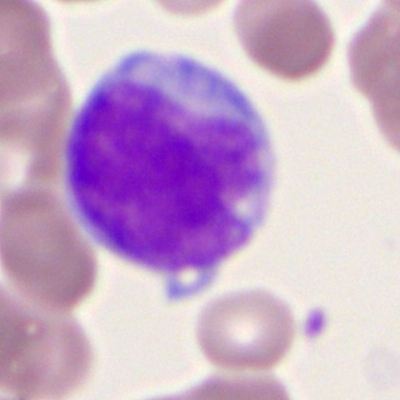
Q: What cell is this?
A: A myeloid blast.